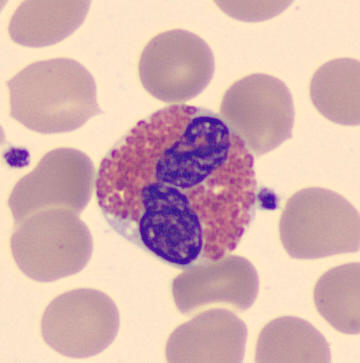
Peripheral blood smear · imaged on a CellaVision DM96 analyser · MGG stain. An eosinophil.